Peripheral blood film: 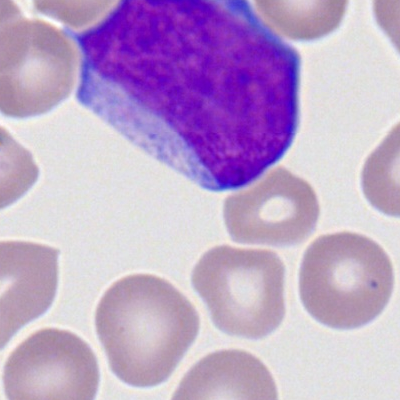Morphology consistent with a myeloblast.